Brightfield microscopy, 40× oil immersion; Pappenheim-stained; bone marrow aspirate smear — 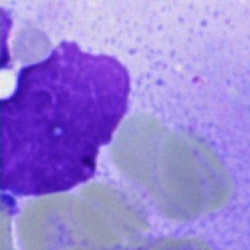

{"cell_type": "artefact"}